Cell of interest centered in the field · bone marrow aspirate smear · brightfield microscopy, 40× oil immersion — 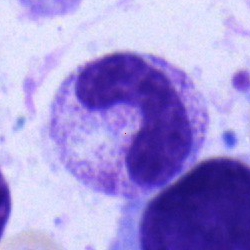{"cell_type": "band-form neutrophil", "lineage": "myeloid"}